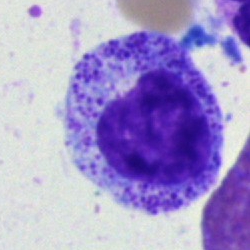 A myelocyte.